Bone marrow aspirate smear — 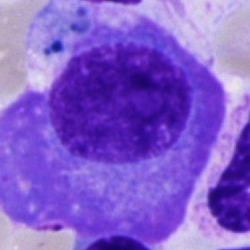
Q: What cell is this?
A: It is a plasma cell.